250×250 · bone marrow aspirate smear — 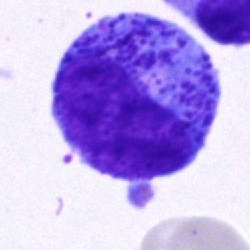

Morphological class — promyelocyte.